Bone marrow aspirate smear · brightfield, 40× oil-immersion objective · MGG-stained.
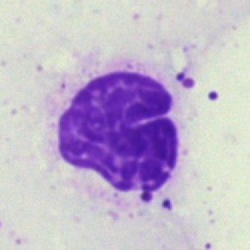Specimen: bone marrow aspirate smear.
Morphological class: artifact.